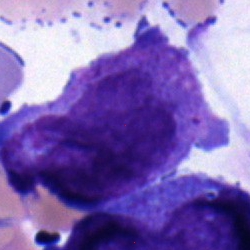Cell: blast.